Bone marrow smear: 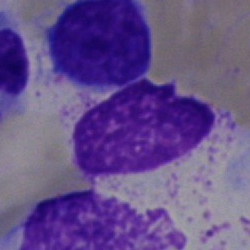Impression — artifact.